Bone marrow aspirate smear · 40× objective, oil immersion.
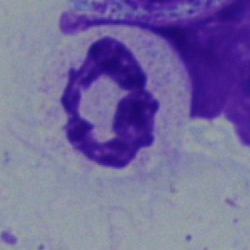Specimen: bone marrow aspirate smear.
Cell type: neutrophil (segmented).
Lineage: myeloid.